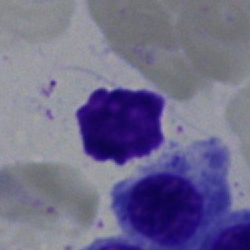
Cell type — artefact.